Bone marrow smear; cell of interest centered in the field
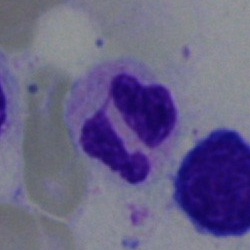
Specimen: bone marrow aspirate smear.
Cell: segmented neutrophil.
Lineage: myeloid.